Bone marrow aspirate smear:
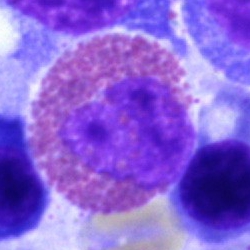 Q: What cell is this?
A: This is an eosinophil.